Peripheral blood smear: 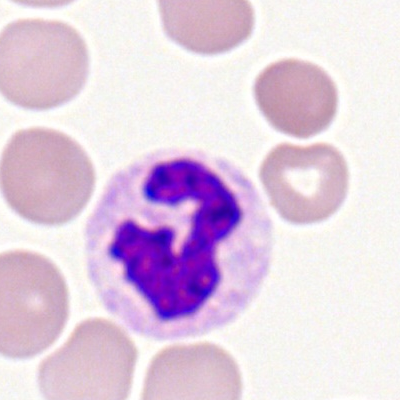

Cell type = polymorphonuclear neutrophil.